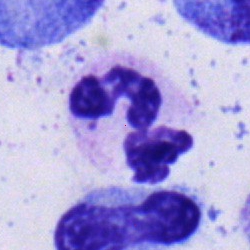
Impression — segmented neutrophil.